Bone marrow smear · MGG-stained:
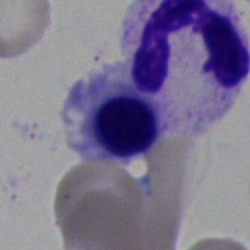

{"cell_type": "nucleated red blood cell", "lineage": "erythroid"}